250×250. Bone marrow smear: 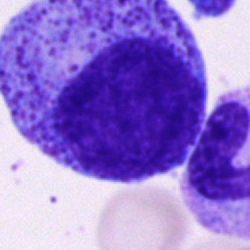Q: What cell is this?
A: A promyelocyte.